Bone marrow smear.
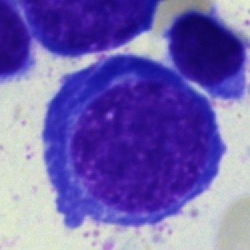
Impression → nucleated red blood cell.